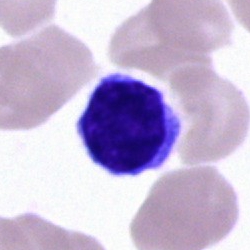 Morphology consistent with a lymphocyte.